Bone marrow aspirate smear: 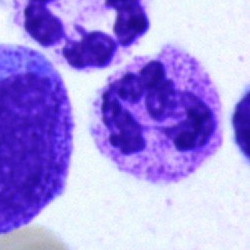
Morphology consistent with a polymorphonuclear neutrophil.